Bone marrow aspirate smear
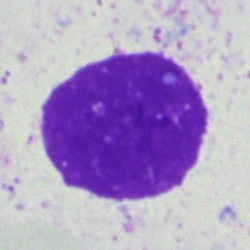

The morphological class is artefact.